Bone marrow aspirate smear: 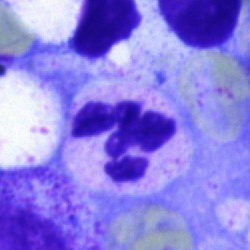

Q: What type of cell is this?
A: This is a polymorphonuclear neutrophil.